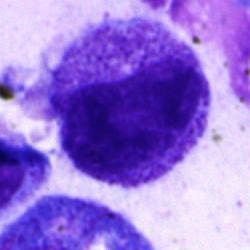 Bone marrow smear showing a progranulocyte.